MGG-stained. Bone marrow smear
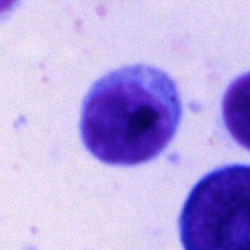
A lymphocyte.